Romanowsky-type stain; image size 400×400; peripheral blood film:
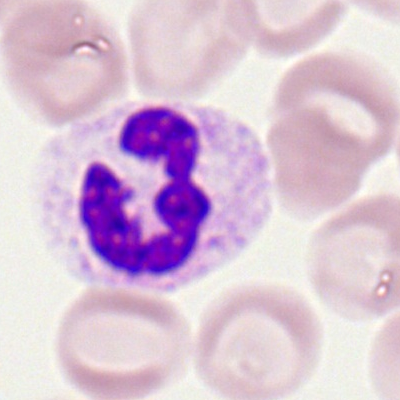
Q: What type of cell is this?
A: Polymorphonuclear neutrophil.